Bone marrow smear. Cell of interest centered in the field: 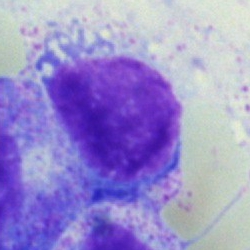

Showing a lymphocyte.